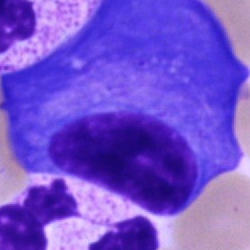
Cell type = plasmacyte.